Peripheral blood smear.
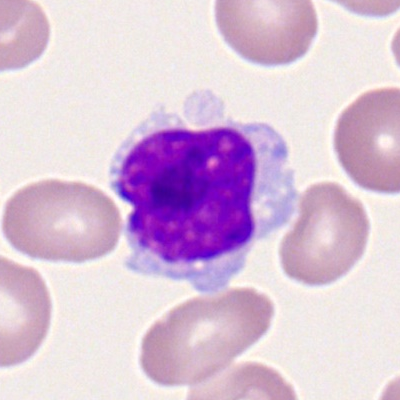
Specimen: peripheral blood smear.
Cell type: typical lymphocyte.